Bone marrow smear.
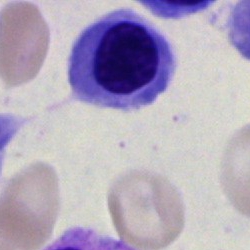 Showing a normoblast.